Bone marrow smear
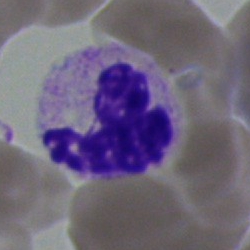Morphology — polymorphonuclear neutrophil.